250×250 · bone marrow aspirate smear · cell of interest centered in the field.
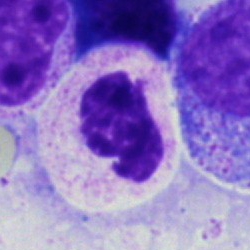A neutrophil (segmented).